May-Grünwald-Giemsa stain · single-cell crop · bone marrow smear: 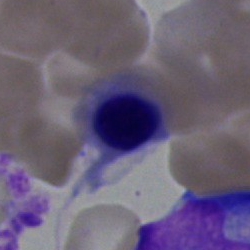 Showing an erythroblast.